May-Grünwald-Giemsa stain. Bone marrow smear.
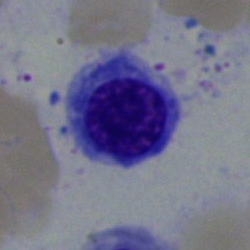 The cell shown is an erythroblast.